Bone marrow smear:
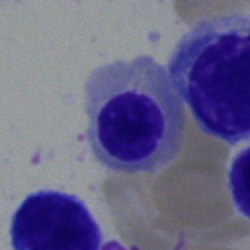
Morphological class — erythroblast.